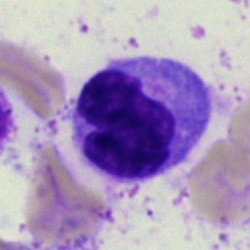

Classification — monocyte.